Bone marrow aspirate smear
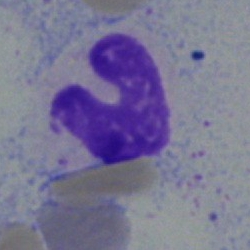

Morphological class = band neutrophil.